40× oil immersion · bone marrow aspirate smear: 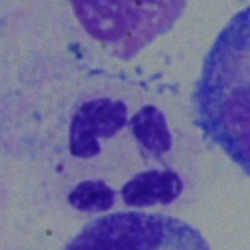

Q: What type of cell is this?
A: It is a segmented neutrophil.